Bone marrow aspirate smear: 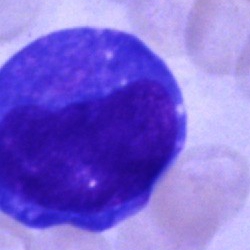
Cell type — blast.